Bone marrow smear.
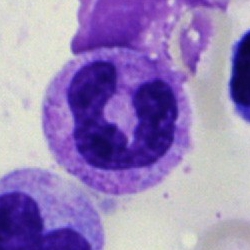 Specimen: bone marrow aspirate smear.
Cell type: segmented neutrophil.